Bone marrow smear — 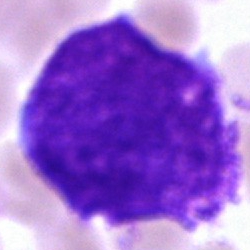

This is an artifact.